Bone marrow smear; May-Grünwald-Giemsa/Pappenheim stain:
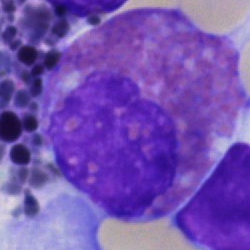

Morphology consistent with an eosinophilic granulocyte.